Peripheral blood smear.
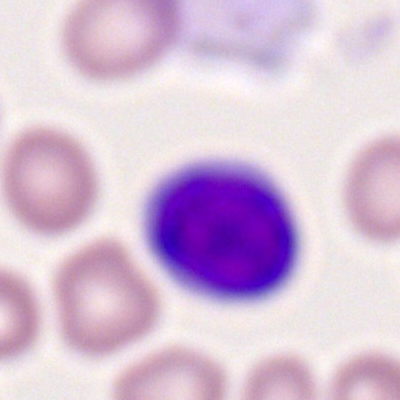 The cell shown is a typical lymphocyte.